Bone marrow aspirate smear.
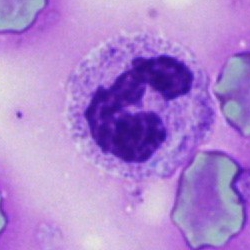 Q: What type of cell is this?
A: A segmented neutrophil.